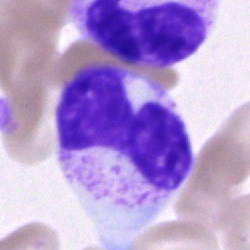 Single-cell crop from a bone marrow smear: neutrophil (segmented).